MGG-stained · bone marrow aspirate smear
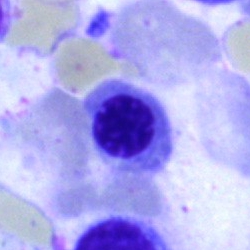 The cell shown is a normoblast.